Bone marrow aspirate smear
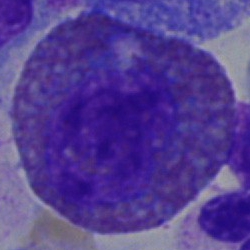The morphological class is eosinophilic granulocyte.